Bone marrow aspirate smear · 250×250 px · cell of interest centered in the field:
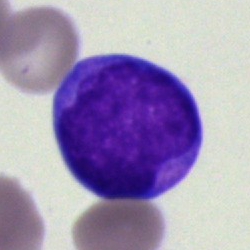Cell at the center identified as a blast.